Peripheral blood smear
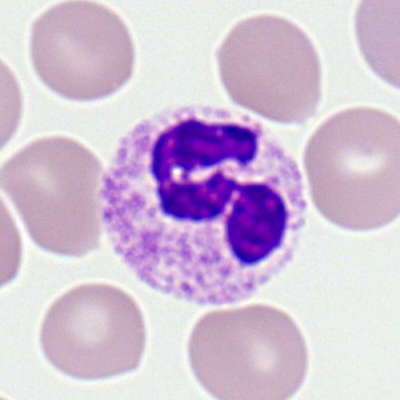
Q: What is shown here?
A: It is a neutrophil (segmented).